Bone marrow smear
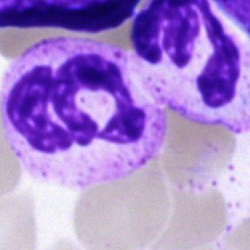Q: Which cell type is shown here?
A: This is a segmented neutrophil.